Bone marrow smear.
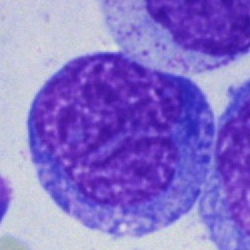This is a blast.